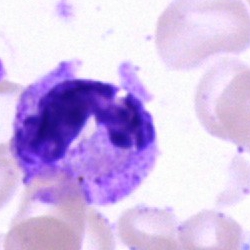Specimen: bone marrow aspirate smear.
Cell type: polymorphonuclear neutrophil.
Lineage: myeloid.